Peripheral blood film:
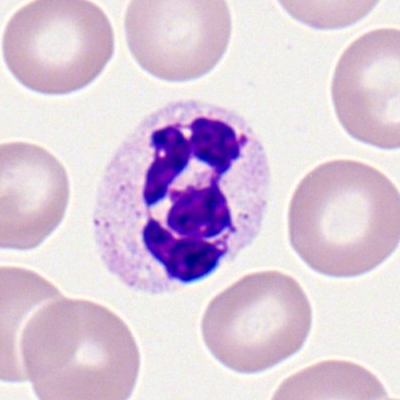
Impression → polymorphonuclear neutrophil.